Romanowsky-stained; peripheral blood smear
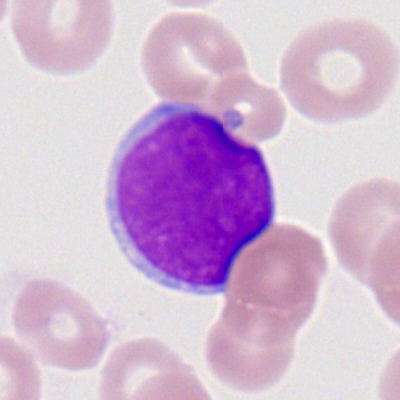The cell type is myeloblast.